Image size 250×250 · bone marrow smear — 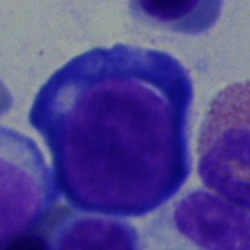
Cell at the center identified as a proerythroblast.